100× oil immersion, 14.14 px/µm · peripheral blood smear
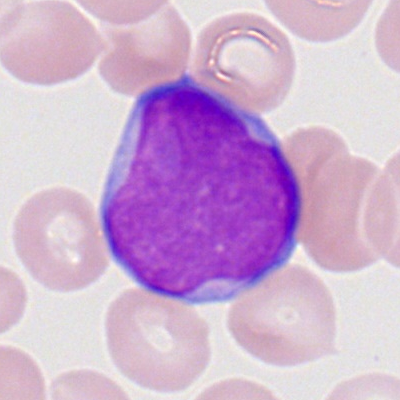 Specimen: peripheral blood smear.
Morphological class: myeloblast.
Lineage: myeloid.